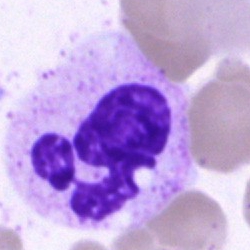A polymorphonuclear neutrophil on a bone marrow smear.